Bone marrow smear:
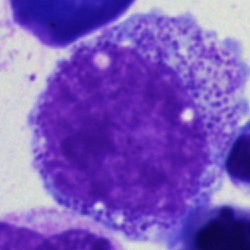Q: What is shown here?
A: A progranulocyte.